Bone marrow aspirate smear. Cell of interest centered in the field. 250×250 px:
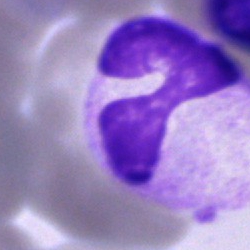 Morphology consistent with a band neutrophil.